Bone marrow aspirate smear.
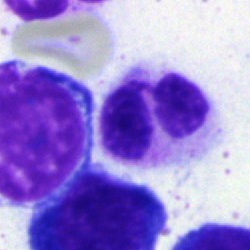
Morphological class: polymorphonuclear neutrophil.